Peripheral blood film. Brightfield, 100× oil-immersion objective
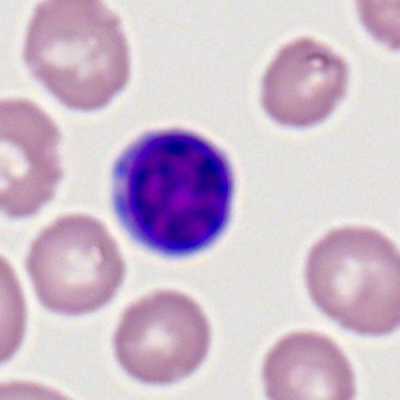{"cell_type": "typical lymphocyte", "lineage": "lymphoid"}